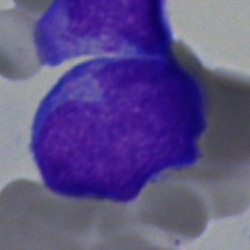
Single-cell crop from a bone marrow smear: blast.